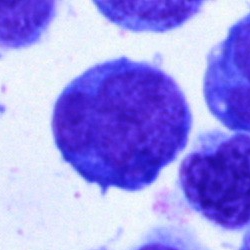 Cell — blast cell.